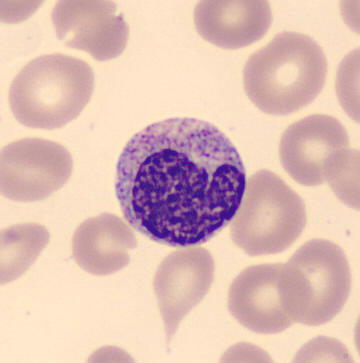

Classification = metamyelocyte.
360 by 363 pixels · peripheral blood smear.